May-Grünwald-Giemsa/Pappenheim stain. Bone marrow smear. 250 by 250 pixels
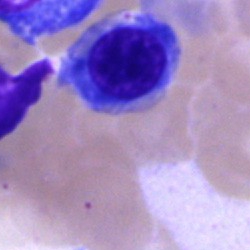
Morphology → nucleated red cell.